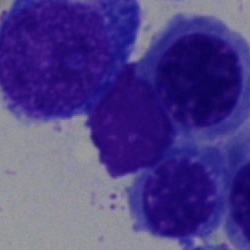

Specimen: bone marrow smear.
Morphological class: nucleated red cell.
Lineage: erythroid.